Bone marrow aspirate smear:
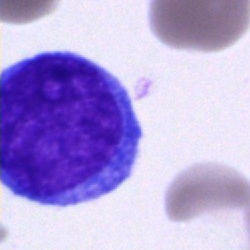
Blast.